Single-cell crop · peripheral blood film: 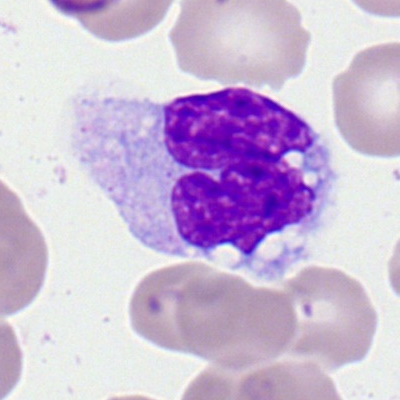
Morphology consistent with a monocyte.